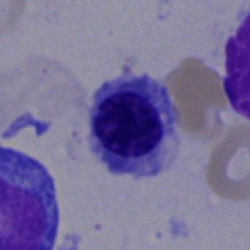
This is a nucleated red blood cell.